Field centered on one cell · bone marrow aspirate smear:
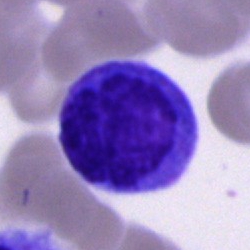
Specimen: bone marrow aspirate smear.
Cell: artifact.